Brightfield microscopy, 40× oil immersion. Bone marrow aspirate smear — 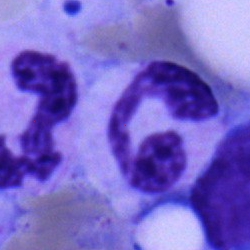

Morphology consistent with a segmented neutrophil.